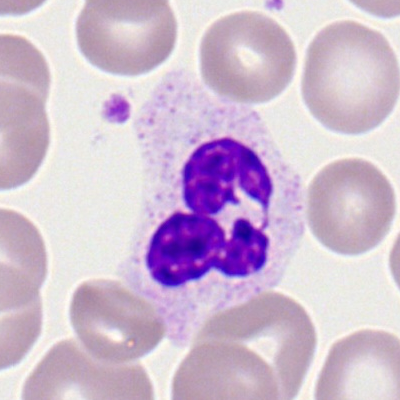

Cell type: segmented neutrophil.